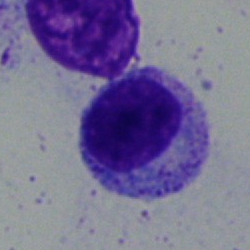 Cell type = myelocyte.